Bone marrow aspirate smear · 250×250 · cropped around one cell: 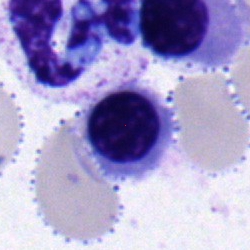Specimen: bone marrow aspirate smear.
Cell: erythroblast.